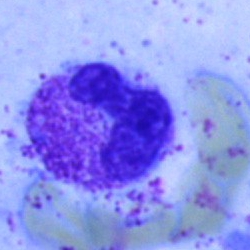
Morphology — neutrophil (segmented).